Bone marrow smear: 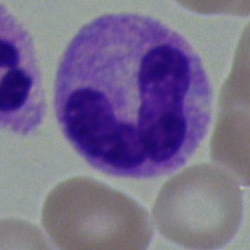
Morphology consistent with a neutrophil (band).